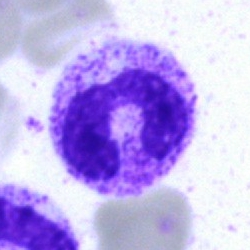Classification = polymorphonuclear neutrophil.